Bone marrow aspirate smear:
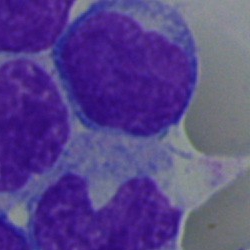

Classification: blast.